Bone marrow aspirate smear: 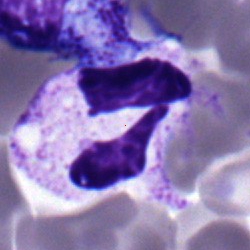
Q: What is the morphological classification of this cell?
A: This is a neutrophil (segmented).